Bone marrow smear; May-Grünwald-Giemsa stain: 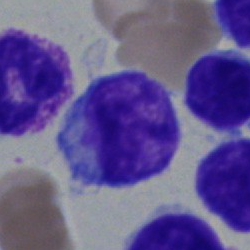
Morphological class = lymphocyte.